Pappenheim-stained · bone marrow aspirate smear.
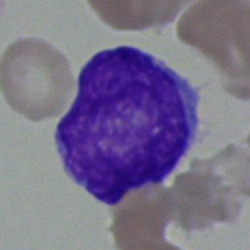

Classification = blast.